Cropped around one cell · peripheral blood smear:
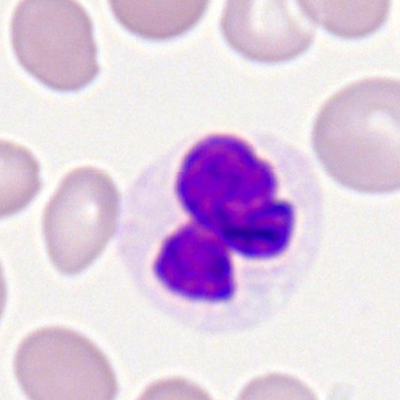Specimen: peripheral blood smear.
Cell type: neutrophil (segmented).